Bone marrow smear.
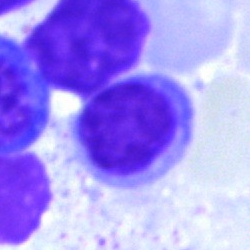 Cell type: lymphocyte.